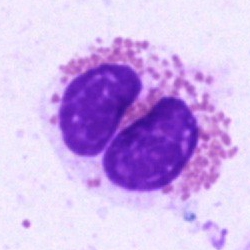 Single-cell crop from a bone marrow smear: eosinophil.